Peripheral blood smear: 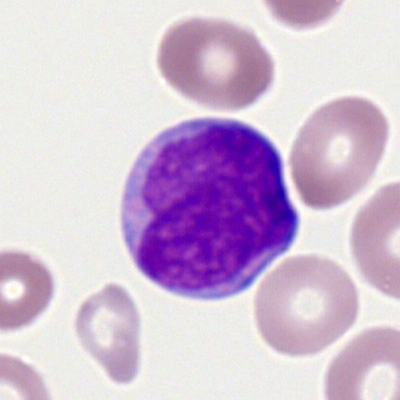 Specimen: peripheral blood film.
Morphological class: myeloblast.